Bone marrow smear. 40× oil immersion: 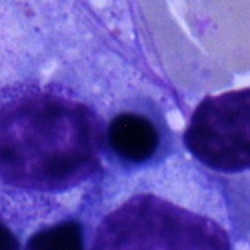Morphology — normoblast.